MGG stain. Peripheral blood film — 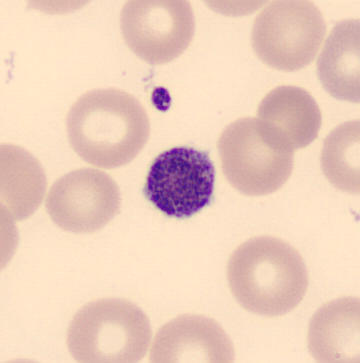Identified as a platelet.